250 by 250 pixels; cell of interest centered in the field; bone marrow aspirate smear.
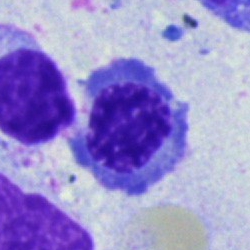Q: What is the morphological classification of this cell?
A: Erythroblast.